Bone marrow aspirate smear · cropped around one cell.
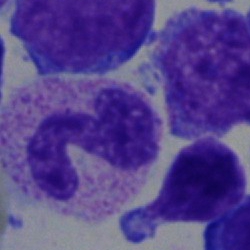Morphological class: neutrophil (segmented).